Single-cell crop · bone marrow aspirate smear:
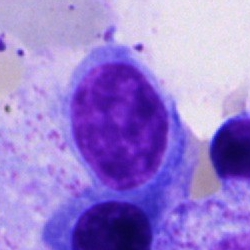Showing a lymphocyte.